Cell of interest centered in the field · bone marrow smear: 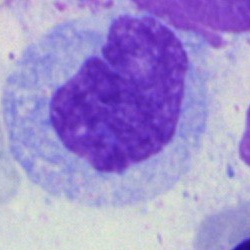

Morphology → monocyte.